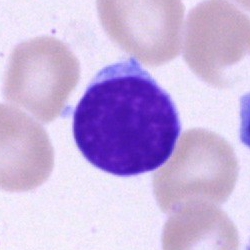
A lymphocyte on a bone marrow smear.